Bone marrow aspirate smear · brightfield microscopy, 40× oil immersion — 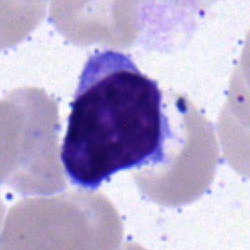

Cell type: lymphocyte.